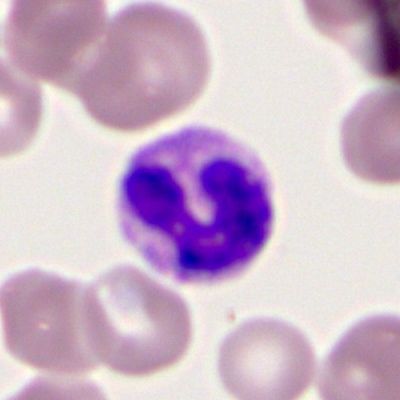
Cell type: neutrophil (segmented).